Bone marrow smear. Cropped around one cell — 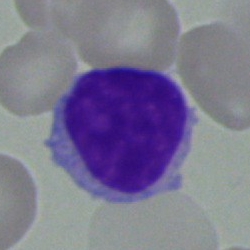

Morphology consistent with a lymphocyte.